Bone marrow aspirate smear.
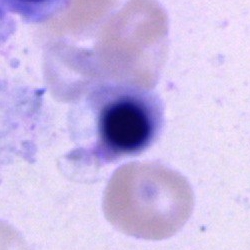The cell shown is a normoblast.